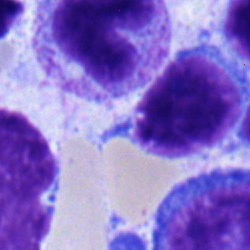

A lymphocyte.